MGG-stained. Bone marrow aspirate smear
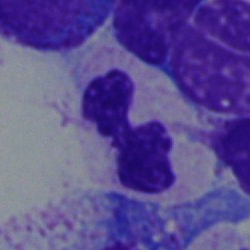

{"cell_type": "segmented neutrophil"}